Bone marrow aspirate smear; single-cell crop; MGG-stained.
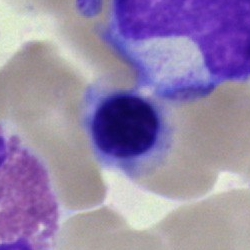

Morphological class: normoblast.